Bone marrow aspirate smear:
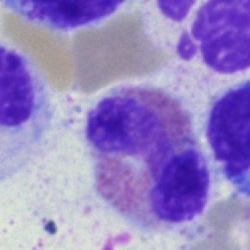
Cell at the center identified as an eosinophilic granulocyte.